May-Grünwald-Giemsa stain · bone marrow smear · image size 250×250: 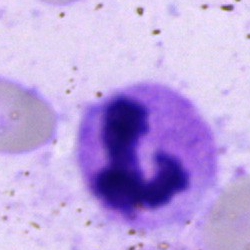 Q: What type of cell is this?
A: It is a neutrophil (segmented).